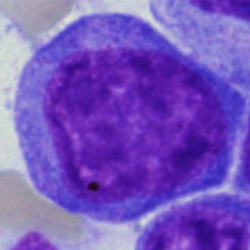

Q: What type of cell is this?
A: It is a proerythroblast.